Bone marrow aspirate smear: 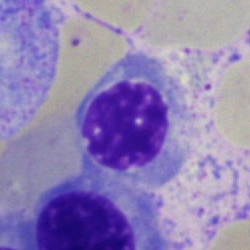
Nucleated red blood cell.